Bone marrow smear — 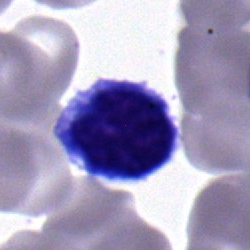

Q: What cell is this?
A: Normoblast.